Bone marrow smear. May-Grünwald-Giemsa stain:
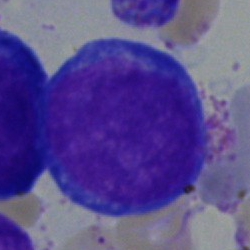Impression — blast.